Bone marrow smear:
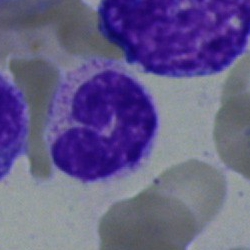

The classification is segmented neutrophil.